Bone marrow smear:
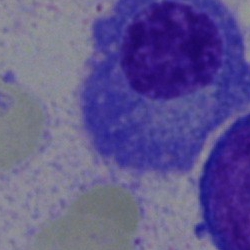
Showing a plasmacyte.